Bone marrow aspirate smear.
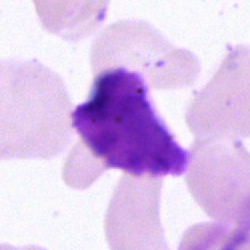

Showing an artefact.